Cell of interest centered in the field. Bone marrow aspirate smear: 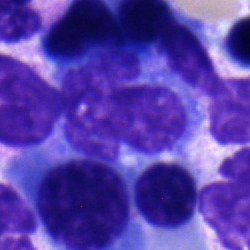

This is a monocyte.